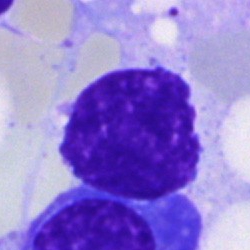 Specimen: bone marrow smear.
Cell type: artefact.